Bone marrow aspirate smear: 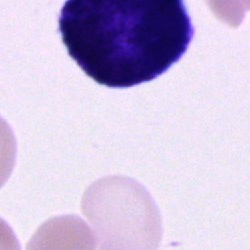 Morphological class = unidentifiable cell.